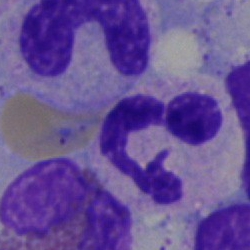 Bone marrow smear showing a polymorphonuclear neutrophil.